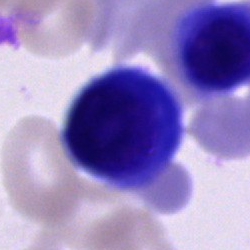 {"cell_type": "unidentifiable cell"}